Bone marrow smear — 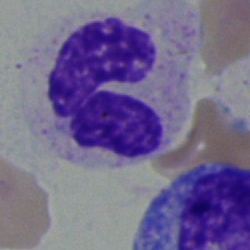Morphology — band neutrophil.